Peripheral blood smear — 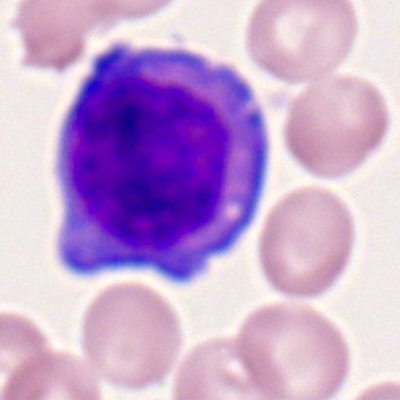

Specimen: peripheral blood film.
Cell type: myeloblast.